May-Grünwald-Giemsa/Pappenheim stain. Bone marrow aspirate smear. 250 by 250 pixels
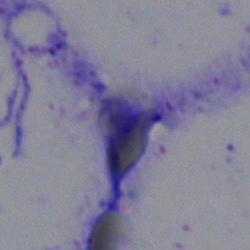Artifact.